Peripheral blood smear. Romanowsky-type stain — 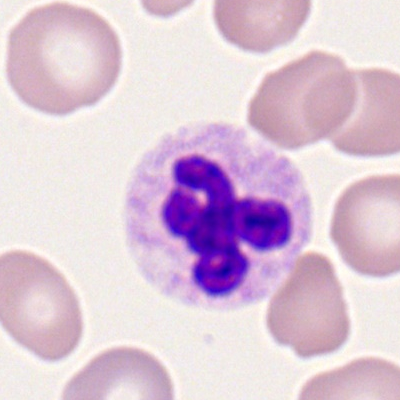Morphology → neutrophil (segmented).